Bone marrow smear:
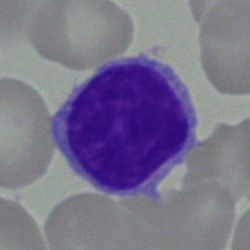

Q: What is shown here?
A: Lymphocyte.